250 by 250 pixels. Bone marrow aspirate smear
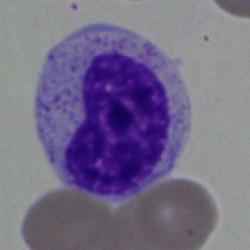

Impression → metamyelocyte.